Cropped around one cell. Bone marrow aspirate smear.
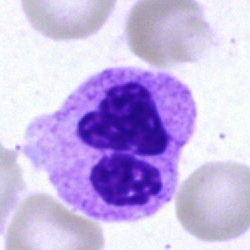The cell is segmented neutrophil.